Bone marrow aspirate smear · brightfield microscopy, 40× oil immersion · May-Grünwald-Giemsa stain:
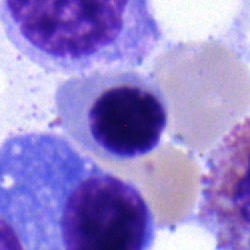 Classification: erythroblast.